Bone marrow aspirate smear: 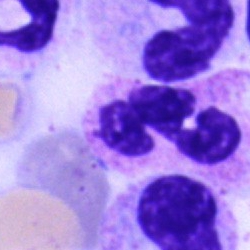Q: Identify the cell.
A: Neutrophil (segmented).